Bone marrow smear:
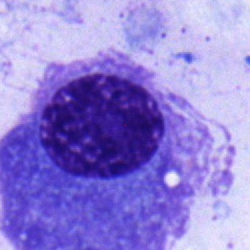Cell: plasma cell.